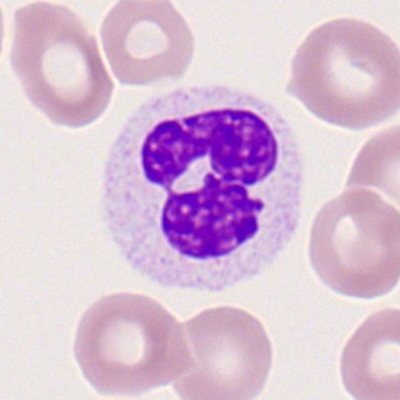Peripheral blood film, cell at the center — segmented neutrophil.